Cell of interest centered in the field. Bone marrow smear
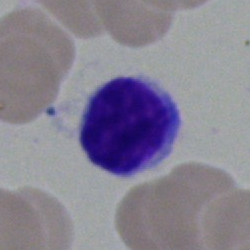 Specimen: bone marrow aspirate smear.
Cell: lymphocyte.